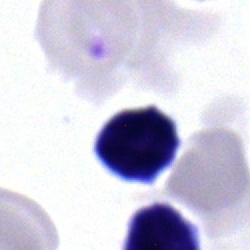 Impression — lymphocyte.